Bone marrow smear.
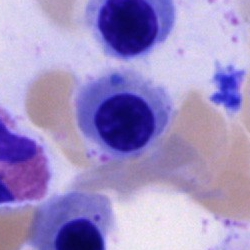
Cell at the center identified as a normoblast.